Bone marrow smear.
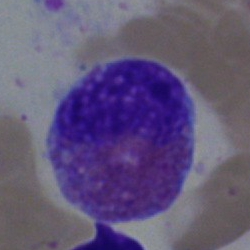 Specimen: bone marrow smear.
Classification: eosinophil.